Bone marrow smear:
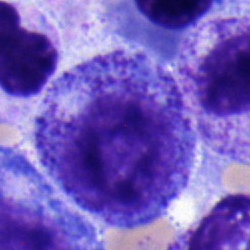

The cell type is promyelocyte.